Bone marrow smear. Brightfield, 40× oil-immersion objective.
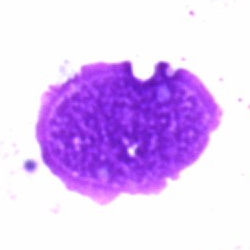

{"cell_type": "artifact"}